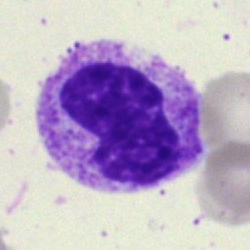Classification = band-form neutrophil.